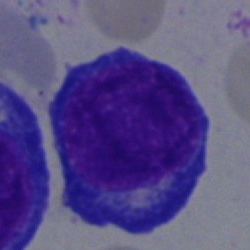
Single-cell crop from a bone marrow smear: proerythroblast.